Bone marrow smear
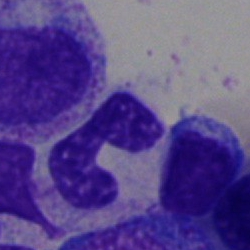 Q: Identify the cell.
A: Polymorphonuclear neutrophil.